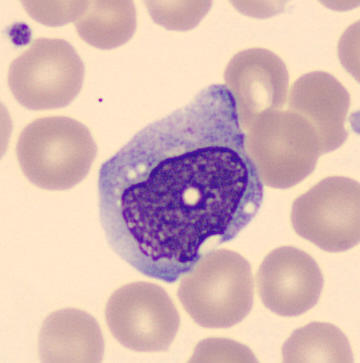Monocyte.
Image size 360×363; peripheral blood film; field centered on one cell.